Image size 250×250. 40× objective, oil immersion. Bone marrow smear
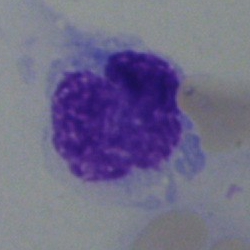Specimen: bone marrow smear.
Cell: hairy cell.